Bone marrow aspirate smear: 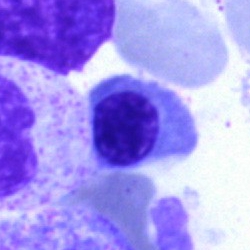

Q: What cell is this?
A: It is an erythroblast.